Bone marrow smear. 40× oil immersion:
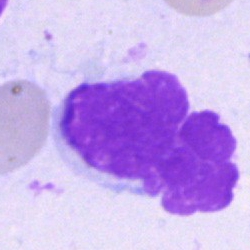
The cell shown is an artifact.